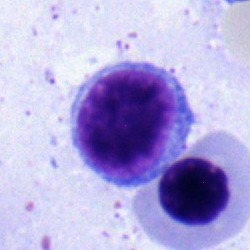Impression → lymphocyte.